Bone marrow smear. 40× objective, oil immersion. 250 by 250 pixels
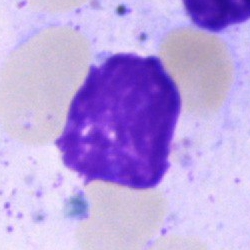
Showing an artefact.